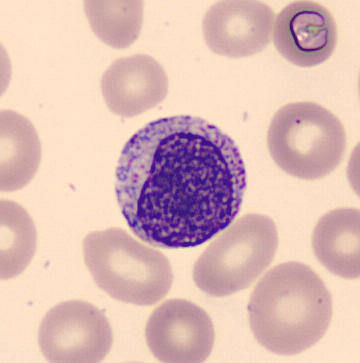Peripheral blood smear. The morphological class is myelocyte.